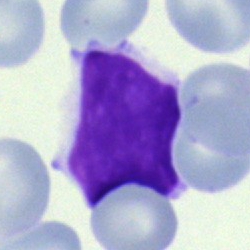
The classification is lymphocyte.